Bone marrow smear:
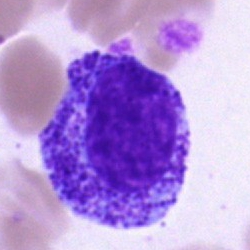
{"cell_type": "promyelocyte"}